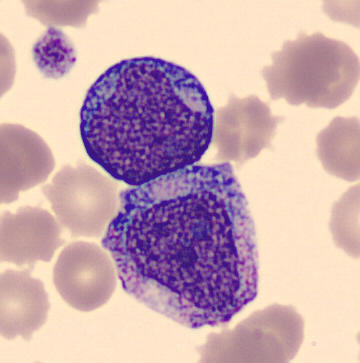Q: What is this?
A: This is a promyelocyte.